Peripheral blood smear. 400 by 400 pixels: 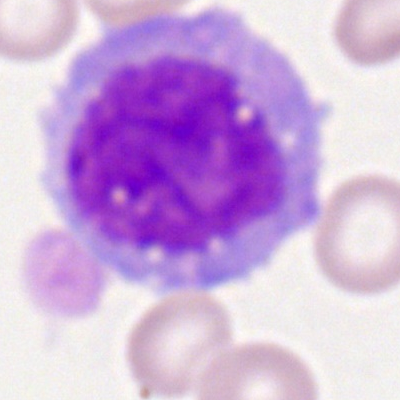 Q: Identify the cell.
A: It is a monocyte.